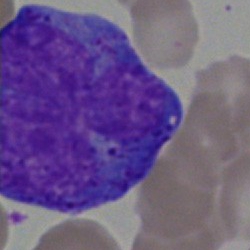

Impression — artifact.